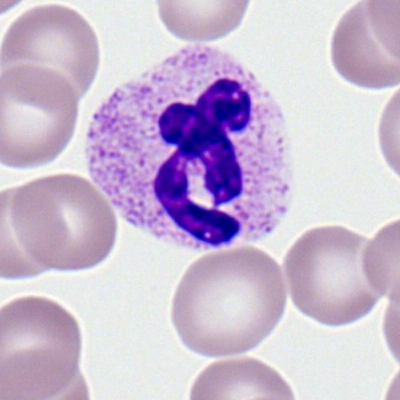 This is a segmented neutrophil.